Bone marrow aspirate smear:
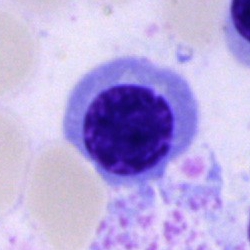
Classification = nucleated red cell.